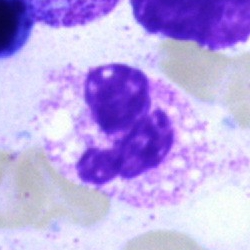Bone marrow aspirate smear, cell at the center — segmented neutrophil.